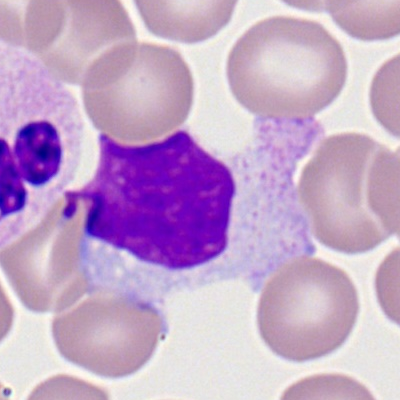 A typical lymphocyte on a peripheral blood smear.